Bone marrow aspirate smear. Single-cell crop: 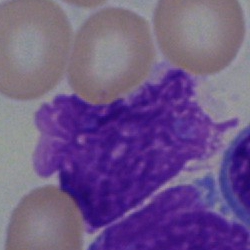Specimen: bone marrow smear.
Cell type: artifact.